Bone marrow aspirate smear:
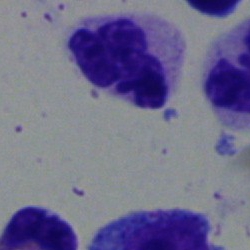Cell type = segmented neutrophil.